Bone marrow aspirate smear; 250×250: 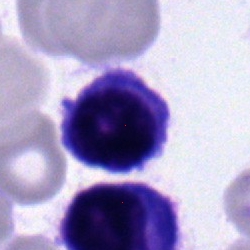 Cell = lymphocyte.